Bone marrow aspirate smear: 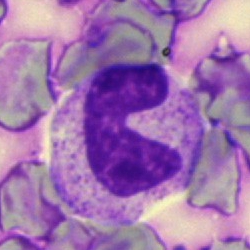

Classification = stab cell.